Bone marrow smear — 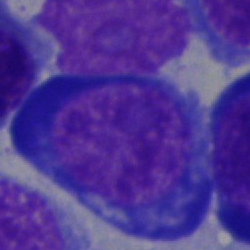A nucleated red blood cell.